Peripheral blood film.
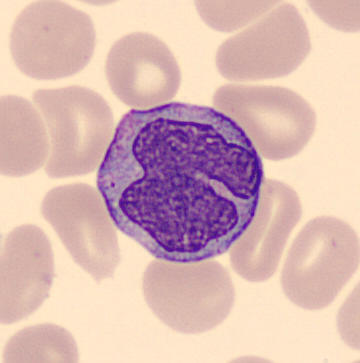Classification: monocyte.